Bone marrow aspirate smear.
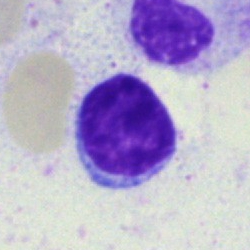 Showing a lymphocyte.